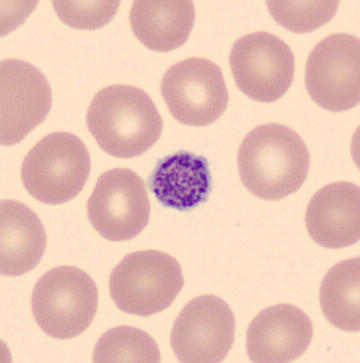
Specimen: peripheral blood film.
Morphological class: thrombocyte.